Bone marrow smear; 40× oil immersion; 250×250
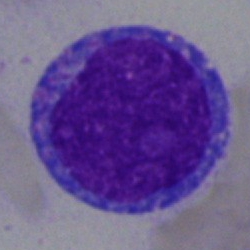This is a blast.